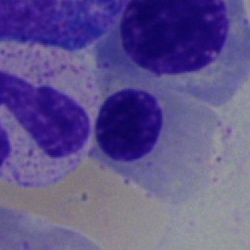{"cell_type": "nucleated red cell"}